Bone marrow smear:
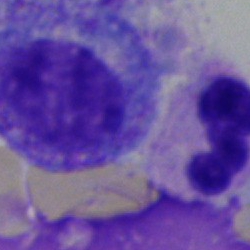

This is a promyelocyte.